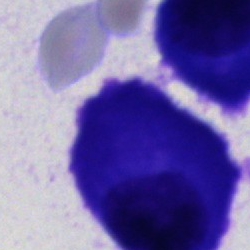
Bone marrow smear showing a plasmacyte.